Bone marrow aspirate smear: 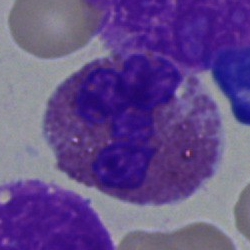The cell shown is an eosinophil.